Bone marrow smear; MGG-stained:
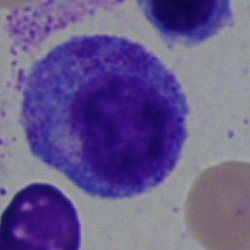
Progranulocyte.